Bone marrow aspirate smear:
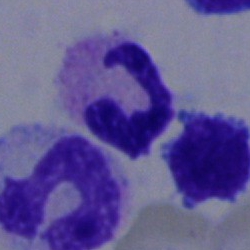

Morphological class = segmented neutrophil.